Peripheral blood smear.
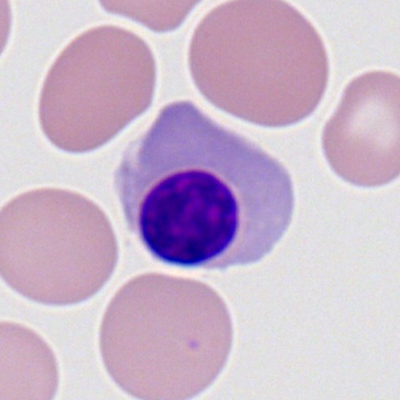Cell type: erythroblast.